Cropped around one cell; bone marrow smear — 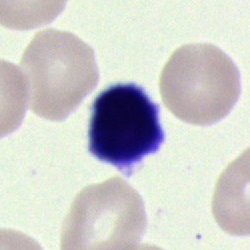 Q: What is shown here?
A: A lymphocyte.